Bone marrow aspirate smear · brightfield microscopy, 40× oil immersion:
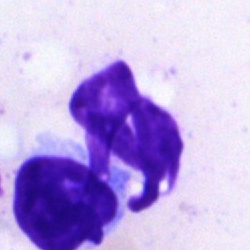

Cell — artifact.